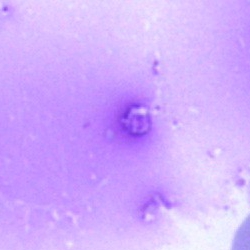
An artifact.